Bone marrow aspirate smear:
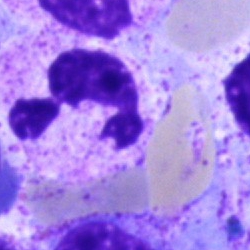
Cell at the center identified as a neutrophil (segmented).